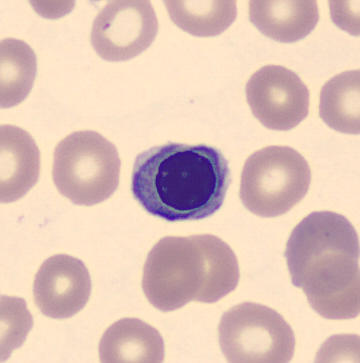

A nucleated red cell.
360×363 · peripheral blood film · CellaVision DM96 digital cell image.